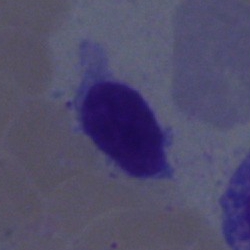
Single-cell crop from a bone marrow smear: lymphocyte.